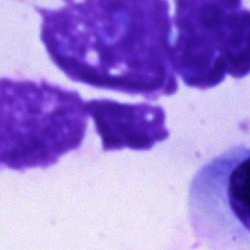
Bone marrow smear showing an unidentifiable cell.